Bone marrow aspirate smear:
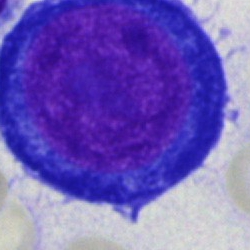
Q: What is shown here?
A: It is a proerythroblast.